Cropped around one cell · bone marrow aspirate smear — 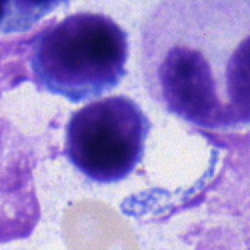
{"cell_type": "band neutrophil", "lineage": "myeloid"}